Bone marrow aspirate smear
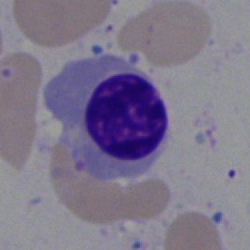
Showing a normoblast.